Peripheral blood smear: 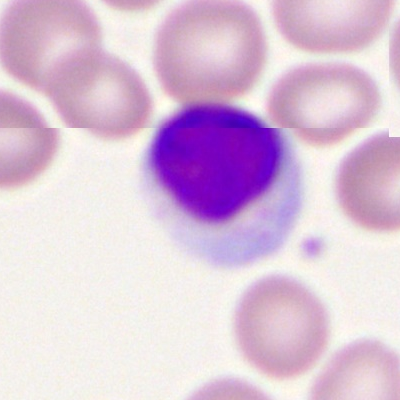A typical lymphocyte.